40× oil immersion; bone marrow smear — 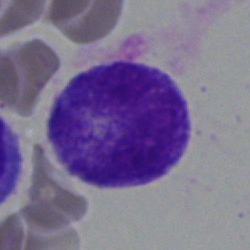
Cell at the center identified as a band neutrophil.